400 by 400 pixels. Peripheral blood film. Brightfield, 100× oil-immersion objective
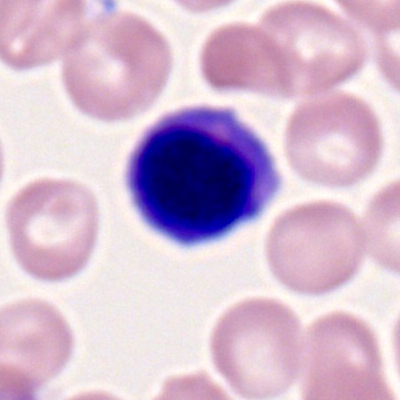Cell: lymphocyte.